MGG stain · peripheral blood smear · automated cell imaging (CellaVision DM96) — 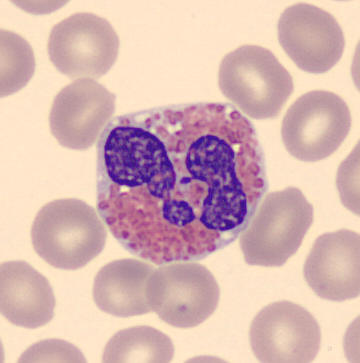 {"cell_type": "eosinophil", "lineage": "myeloid"}